250×250 px; bone marrow smear
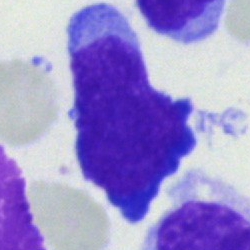 The cell is blast.